Bone marrow aspirate smear; Pappenheim-stained; 250×250 px
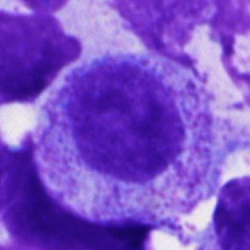
The cell is progranulocyte.